May-Grünwald-Giemsa/Pappenheim stain · bone marrow aspirate smear · 40× oil immersion
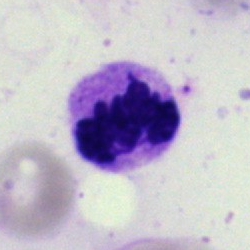Cell type — segmented neutrophil.